Bone marrow smear · 40× oil immersion · cropped around one cell.
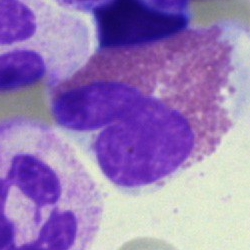
Specimen: bone marrow aspirate smear.
Morphological class: eosinophilic granulocyte.
Lineage: myeloid.